Image size 250×250. Bone marrow smear — 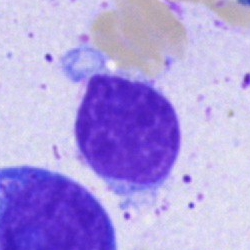

Morphological class — lymphocyte.